Bone marrow aspirate smear: 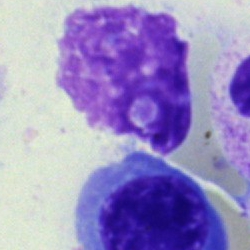Q: Identify the cell.
A: It is an unidentifiable cell.